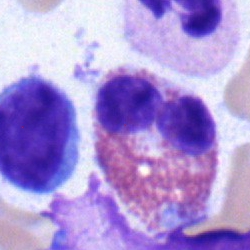 The classification is eosinophil.